250×250; bone marrow aspirate smear — 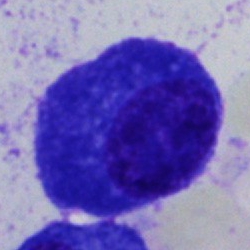
Q: What cell is this?
A: It is a plasmacyte.